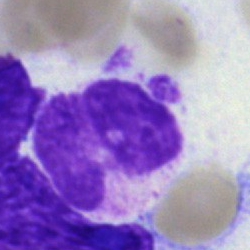

Q: Identify the cell.
A: A polymorphonuclear neutrophil.